Bone marrow aspirate smear — 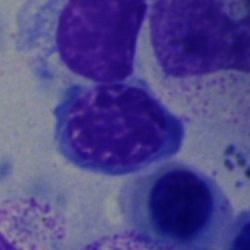

An erythroblast.